Bone marrow smear.
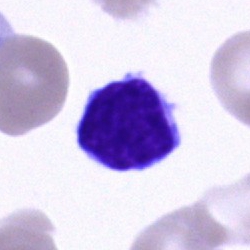
Cell — lymphocyte.